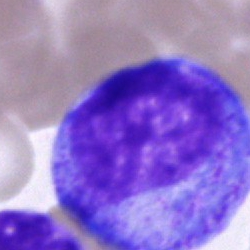

Specimen: bone marrow aspirate smear.
Morphological class: progranulocyte.
Lineage: myeloid.